Bone marrow smear
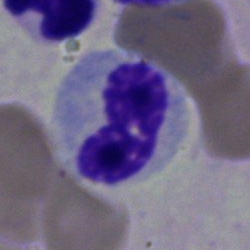 Q: What cell is this?
A: This is a stab cell.